Bone marrow smear; 40× oil immersion: 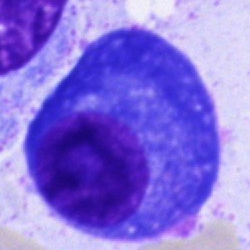Plasma cell.